Bone marrow aspirate smear · 250 by 250 pixels — 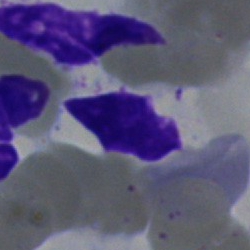 Specimen: bone marrow smear.
Morphological class: artefact.